Bone marrow aspirate smear:
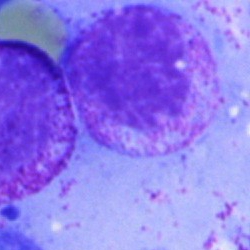
Morphology → myelocyte.